Bone marrow aspirate smear
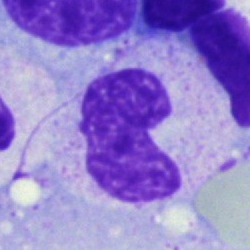

Cell type — neutrophil (band).